Bone marrow smear.
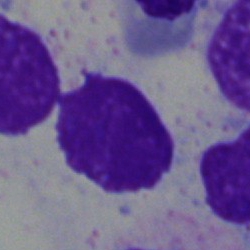

Cell at the center identified as an artifact.